Bone marrow aspirate smear — 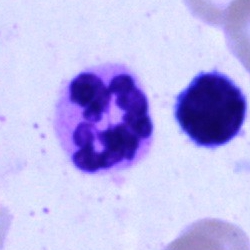
A neutrophil (segmented).